Field centered on one cell; bone marrow aspirate smear — 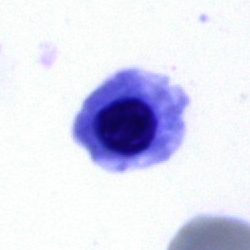
A nucleated red cell.